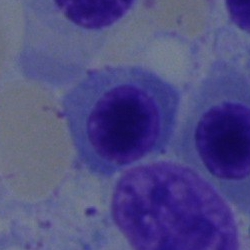Bone marrow aspirate smear, cell at the center — nucleated red blood cell.